40× oil immersion; 250×250 px; bone marrow aspirate smear
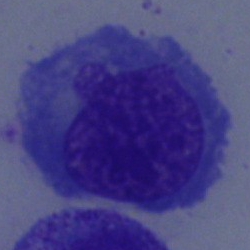 Cell = erythroblast.